Bone marrow smear: 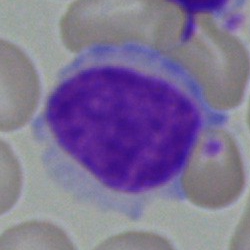
Morphological class: lymphocyte.